40× oil immersion · bone marrow smear · image size 250×250
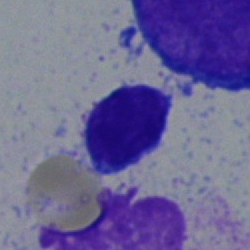Morphology — lymphocyte.